Bone marrow aspirate smear — 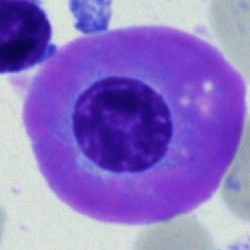

Cell type = plasmacyte.